Bone marrow smear. Single-cell crop. MGG-stained: 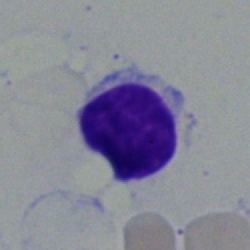 The cell shown is a lymphocyte.